Bone marrow smear · brightfield microscopy, 40× oil immersion · field centered on one cell: 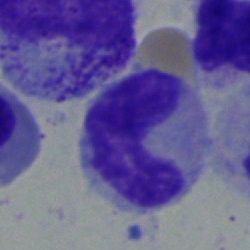
Specimen: bone marrow smear.
Classification: band-form neutrophil.
Lineage: myeloid.